Cell of interest centered in the field · bone marrow smear: 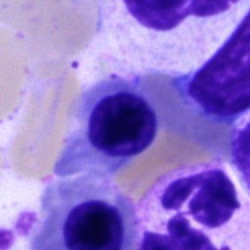This is a normoblast.